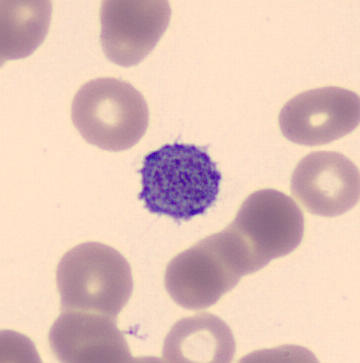Peripheral blood film; MGG stain; automated cell imaging (CellaVision DM96).
Q: What is this?
A: This is a platelet (thrombocyte).